Bone marrow smear; Pappenheim-stained — 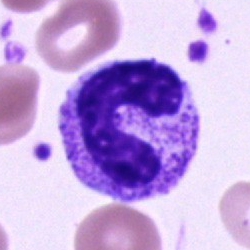

Q: What is shown here?
A: Stab cell.